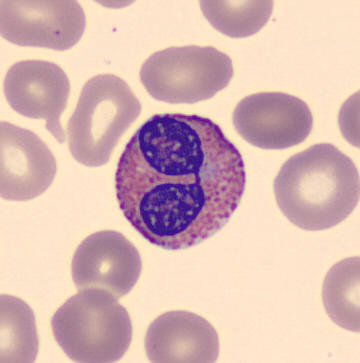Specimen: peripheral blood film.
Classification: eosinophil.
Lineage: myeloid.